MGG-stained · bone marrow smear — 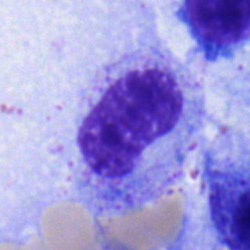

The cell is metamyelocyte.